Bone marrow aspirate smear: 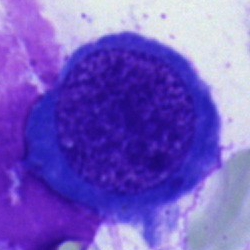Morphology consistent with a nucleated red blood cell.